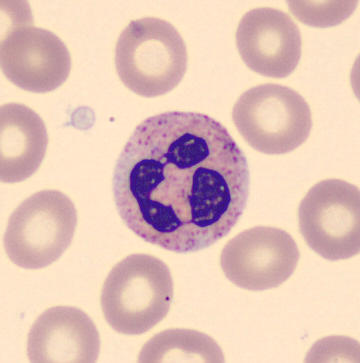 Cell — neutrophil (segmented).
Peripheral blood film.